Bone marrow smear
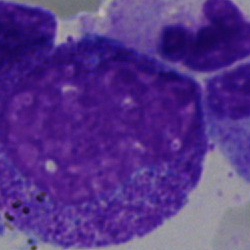
Morphology consistent with a progranulocyte.